Peripheral blood film: 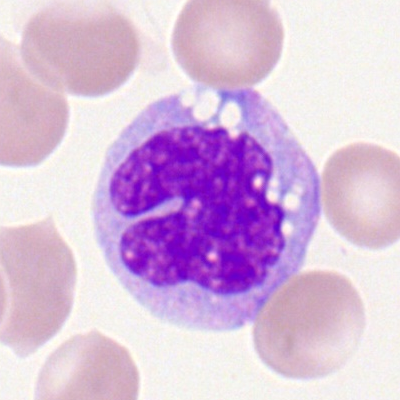Impression → monocyte.